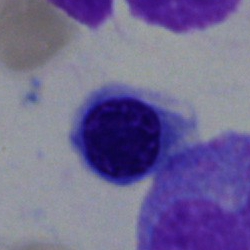

{"cell_type": "nucleated red blood cell", "lineage": "erythroid"}